Bone marrow aspirate smear: 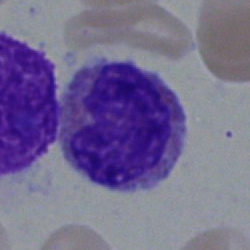
Q: What cell is this?
A: This is an eosinophilic granulocyte.